Peripheral blood smear; May-Grünwald-Giemsa-stained; field centered on one cell
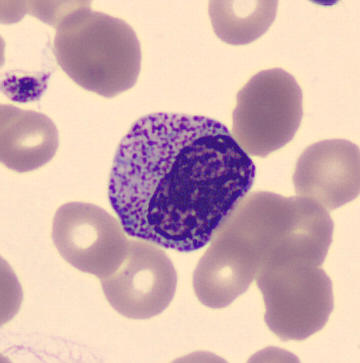

This is a metamyelocyte.